May-Grünwald-Giemsa/Pappenheim stain · bone marrow aspirate smear
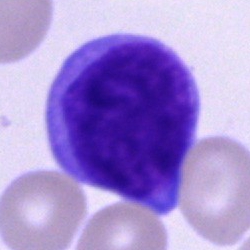A blast.